Bone marrow smear.
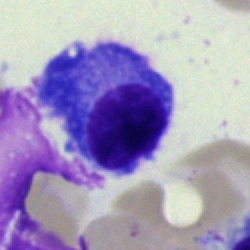
Morphology consistent with a plasmacyte.